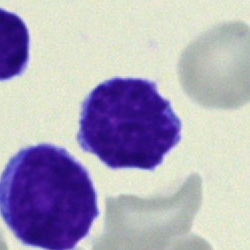

Bone marrow aspirate smear, cell at the center — lymphocyte.